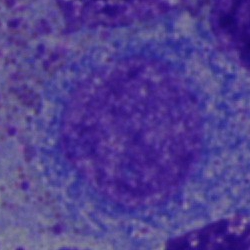 Q: Which cell type is shown here?
A: Promyelocyte.